May-Grünwald-Giemsa stain · cropped around one cell · bone marrow aspirate smear
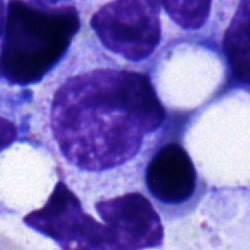
Classification — neutrophil (segmented).